Bone marrow aspirate smear.
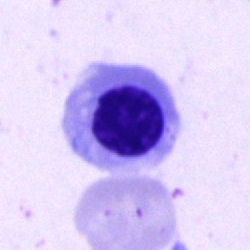 The cell is nucleated red cell.